May-Grünwald-Giemsa/Pappenheim stain · bone marrow aspirate smear.
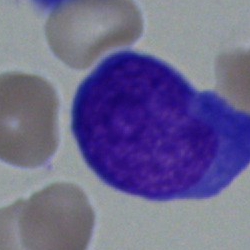Morphological class: blast.